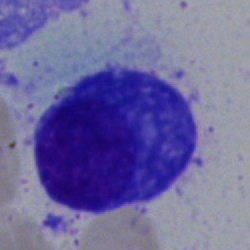

Morphology — plasma cell.